Bone marrow aspirate smear · 250 by 250 pixels · brightfield, 40× oil-immersion objective:
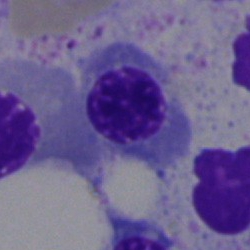

Specimen: bone marrow smear.
Morphological class: normoblast.
Lineage: erythroid.